Bone marrow aspirate smear:
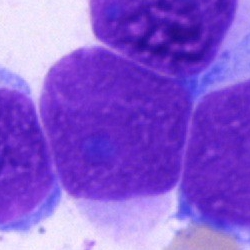
Cell at the center identified as an artifact.